Bone marrow aspirate smear: 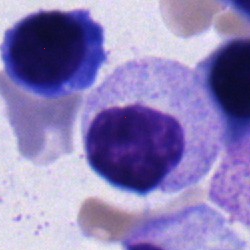 A myelocyte.